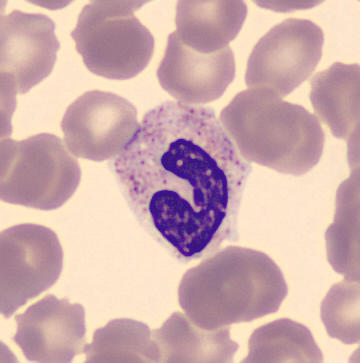Q: Which cell type is shown here?
A: It is a band neutrophil.